Bone marrow aspirate smear.
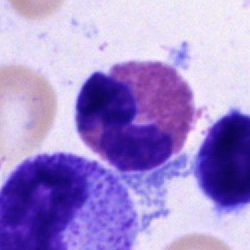 Cell at the center identified as an eosinophil.